Bone marrow smear
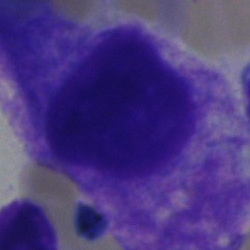

Cell at the center identified as an artefact.